Bone marrow aspirate smear:
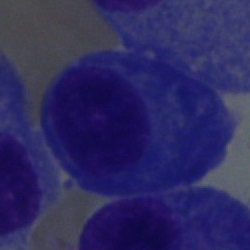 Plasmacyte.